Bone marrow smear:
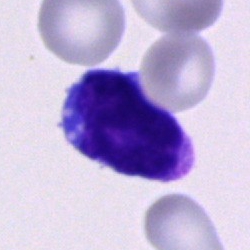 Q: What type of cell is this?
A: Blast cell.